Bone marrow aspirate smear: 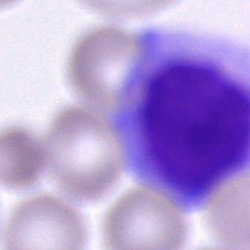

Cell — unidentifiable cell.